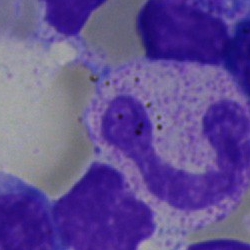

Morphological class — neutrophil (segmented).